Bone marrow smear. 40× oil immersion. 250 by 250 pixels:
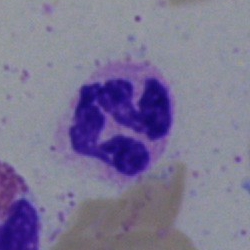
Q: Which cell type is shown here?
A: It is a polymorphonuclear neutrophil.